Bone marrow smear
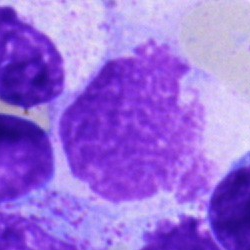 Artifact.